Bone marrow smear; brightfield microscopy, 40× oil immersion; cell of interest centered in the field — 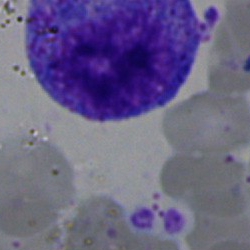 Q: What cell is this?
A: A progranulocyte.